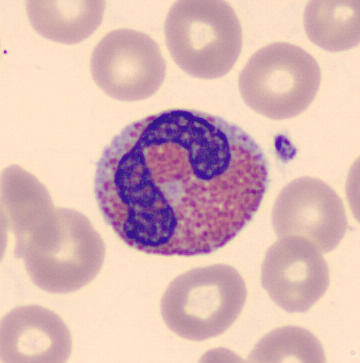CellaVision DM96.

Specimen: peripheral blood film.
Cell type: eosinophil.
Lineage: myeloid.